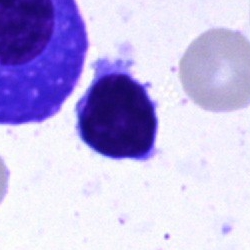

Q: What cell is this?
A: This is a lymphocyte.